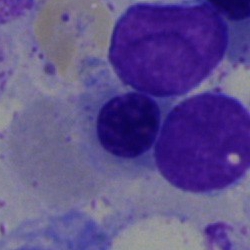Q: What is shown here?
A: Nucleated red blood cell.